Bone marrow smear.
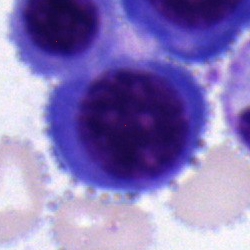 A normoblast.